Bone marrow smear — 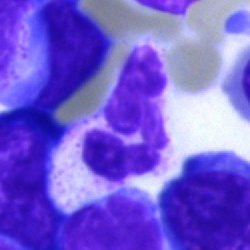

The morphological class is segmented neutrophil.